Brightfield microscopy, 40× oil immersion · May-Grünwald-Giemsa/Pappenheim stain · bone marrow smear
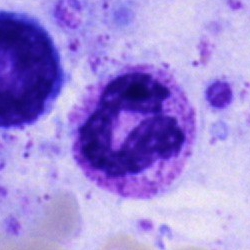

This is a neutrophil (segmented).